Bone marrow aspirate smear. Image size 250×250:
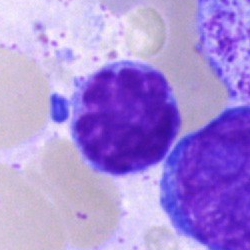

The cell shown is a lymphocyte.